Bone marrow aspirate smear
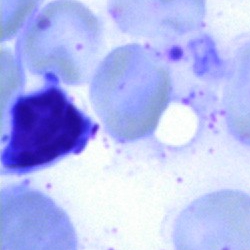

Cell type — artefact.